Cropped around one cell · bone marrow smear · 40× objective, oil immersion.
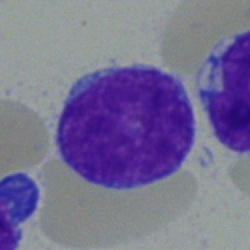 Morphology consistent with a blast cell.